Bone marrow smear. Pappenheim-stained
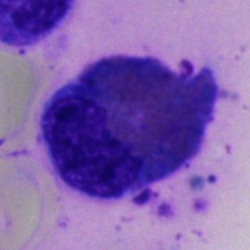Cell = neutrophil (band).